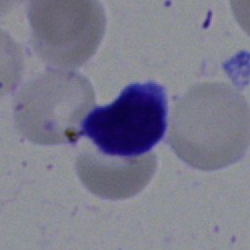Impression → lymphocyte.